Image size 250×250; bone marrow smear
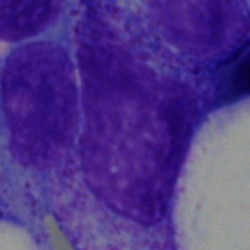This is an unidentifiable cell.